Bone marrow smear; 250×250
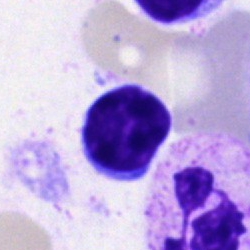
Showing a lymphocyte.